Brightfield microscopy, 40× oil immersion. Pappenheim-stained. Bone marrow smear — 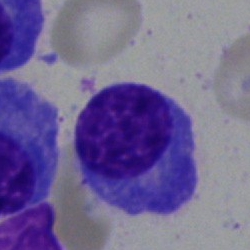The cell type is plasmacyte.